Bone marrow aspirate smear; May-Grünwald-Giemsa/Pappenheim stain: 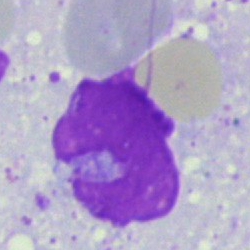The cell shown is an artifact.